Field centered on one cell · bone marrow smear — 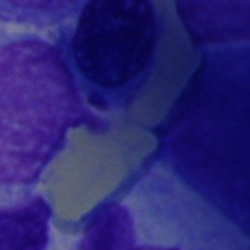Classification = artefact.